Bone marrow smear — 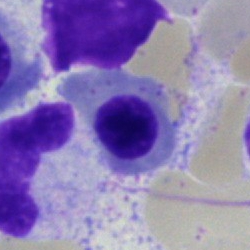
Specimen: bone marrow smear.
Cell type: nucleated red cell.
Lineage: erythroid.